Bone marrow aspirate smear.
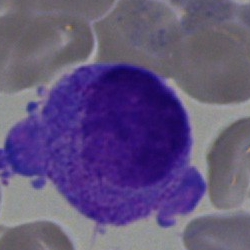
Morphology consistent with a blast.